Bone marrow smear · brightfield microscopy, 40× oil immersion
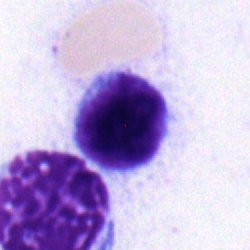 {"cell_type": "lymphocyte", "lineage": "lymphoid"}